May-Grünwald-Giemsa/Pappenheim stain; 250 by 250 pixels; bone marrow aspirate smear
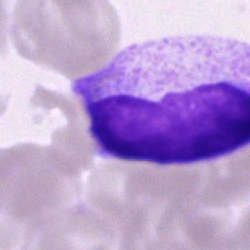Unidentifiable cell.